Bone marrow smear: 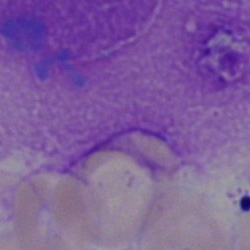
The cell shown is an artifact.